Pappenheim-stained; bone marrow smear; 250×250 px — 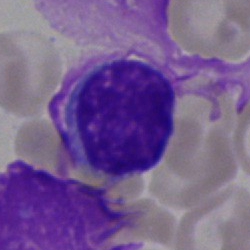
Cell: lymphocyte.